May-Grünwald-Giemsa/Pappenheim stain · bone marrow aspirate smear: 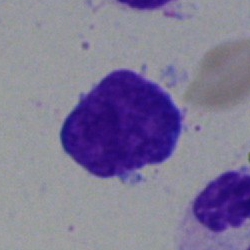

Showing a lymphocyte.